Bone marrow aspirate smear
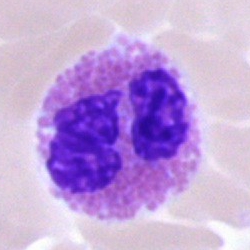

Cell at the center identified as an eosinophil.